Single-cell crop; bone marrow aspirate smear:
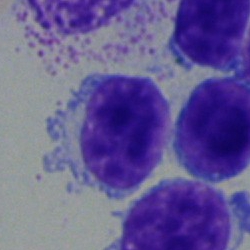 Showing a lymphocyte.